40× objective, oil immersion · bone marrow smear:
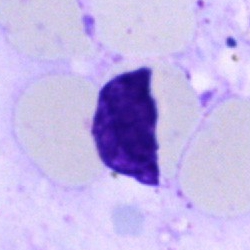
Specimen: bone marrow aspirate smear.
Classification: artifact.